Bone marrow aspirate smear. MGG-stained:
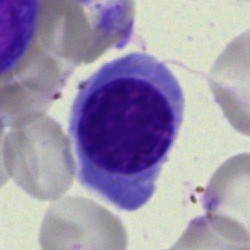 Morphology — nucleated red cell.